Bone marrow aspirate smear: 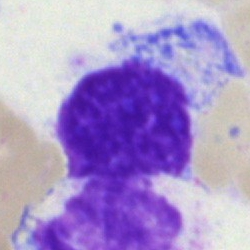

Cell = artifact.